Bone marrow aspirate smear.
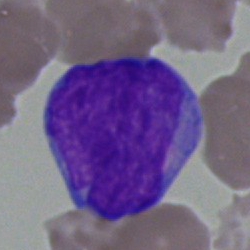
Specimen: bone marrow smear.
Morphological class: blast cell.